Bone marrow aspirate smear · brightfield, 40× oil-immersion objective.
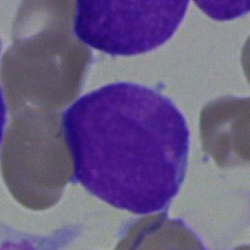

Q: Which cell type is shown here?
A: A blast.